Bone marrow smear:
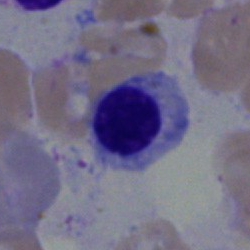Morphology consistent with a nucleated red blood cell.